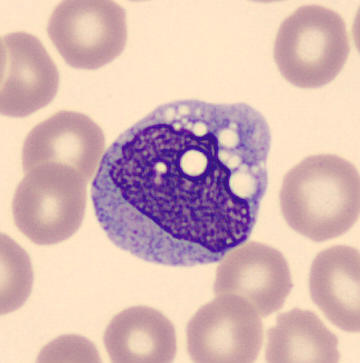Peripheral blood smear · 360×363 px · imaged on a CellaVision DM96 analyser.
The classification is monocyte.